Bone marrow aspirate smear; Pappenheim-stained; brightfield microscopy, 40× oil immersion
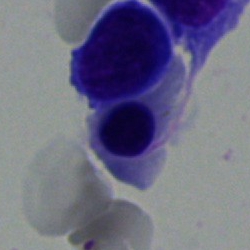Nucleated red blood cell.